Single-cell crop. Bone marrow smear.
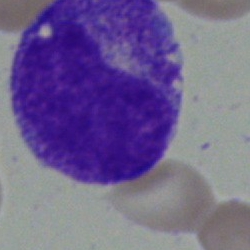Showing a metamyelocyte.